Bone marrow smear: 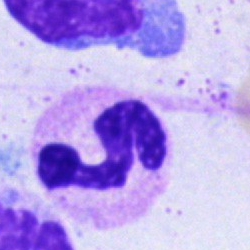

Morphology → segmented neutrophil.